MGG-stained. Bone marrow smear — 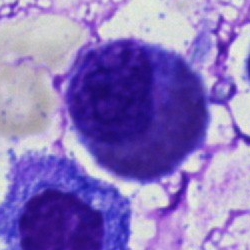
Impression → eosinophilic granulocyte.